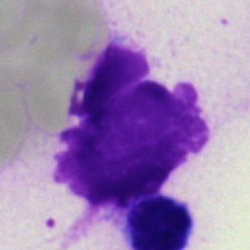 The morphological class is artifact.